Bone marrow aspirate smear: 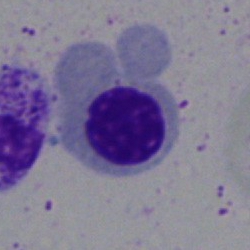
The cell is nucleated red cell.